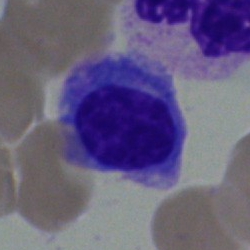The cell is plasmacyte.